Bone marrow aspirate smear — 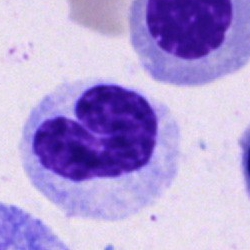

Morphology consistent with a band-form neutrophil.